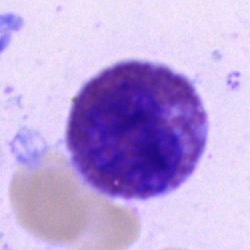 Cell type = eosinophil.